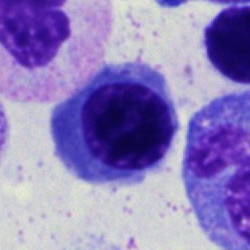 {"cell_type": "nucleated red cell"}